Bone marrow aspirate smear
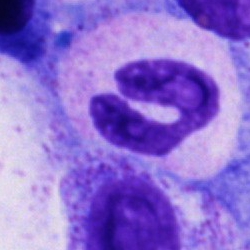

Morphology consistent with a neutrophil (band).